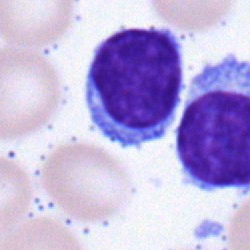
Showing a lymphocyte.